Bone marrow smear — 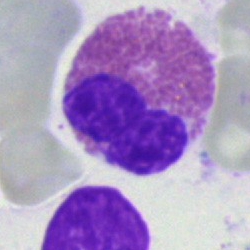

Impression — eosinophil.